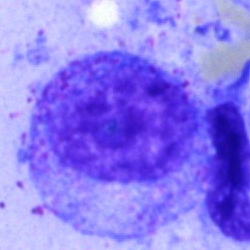 The cell shown is a progranulocyte.